Peripheral blood film: 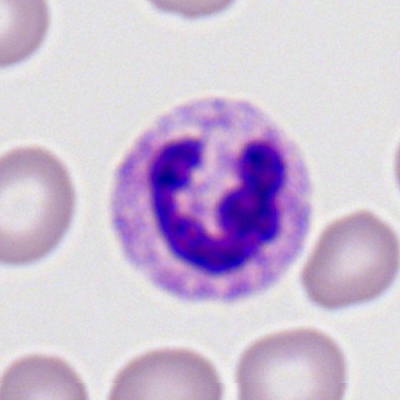
{"cell_type": "neutrophil (segmented)", "lineage": "myeloid"}